Bone marrow smear. Brightfield microscopy, 40× oil immersion:
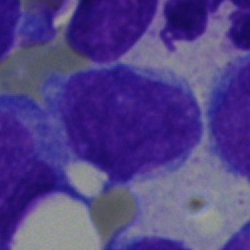
Blast cell.